Bone marrow smear; single-cell crop: 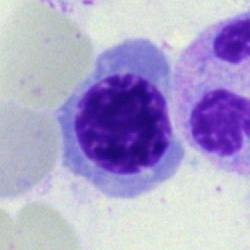
The cell type is normoblast.